Peripheral blood film — 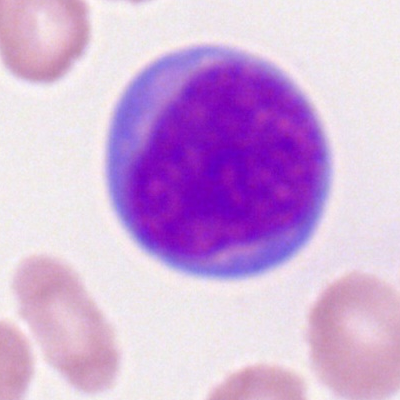
Impression — myeloblast.